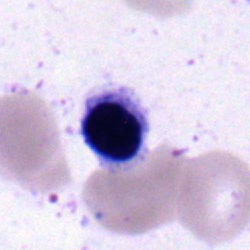 Bone marrow smear showing an erythroblast.